Image size 250×250; cell of interest centered in the field; bone marrow aspirate smear.
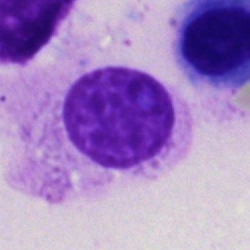{"cell_type": "artefact"}